250 by 250 pixels; 40× objective, oil immersion; bone marrow smear: 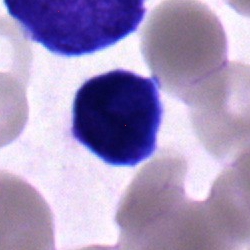 Lymphocyte.